Bone marrow smear · 40× oil immersion · 250×250 px: 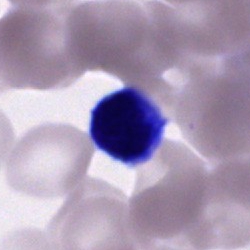 Showing a lymphocyte.